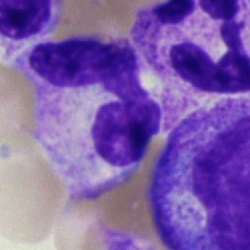 Morphological class: segmented neutrophil.